Bone marrow aspirate smear; single-cell crop
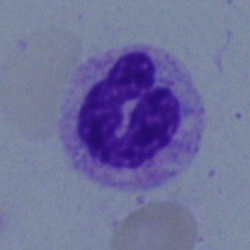
Cell — band neutrophil.